Bone marrow smear · brightfield microscopy, 40× oil immersion · May-Grünwald-Giemsa stain.
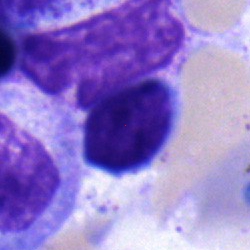Morphology — lymphocyte.